Bone marrow aspirate smear
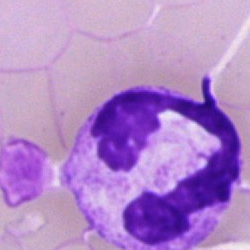
Artefact.